Bone marrow aspirate smear:
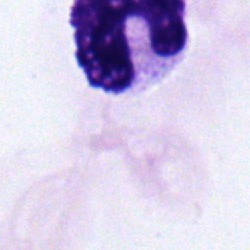Cell type — band-form neutrophil.